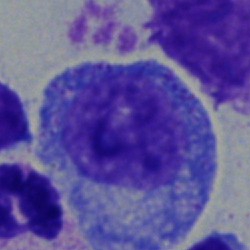

Q: What is the morphological classification of this cell?
A: A promyelocyte.